100× oil immersion, 14.14 px/µm. Peripheral blood smear:
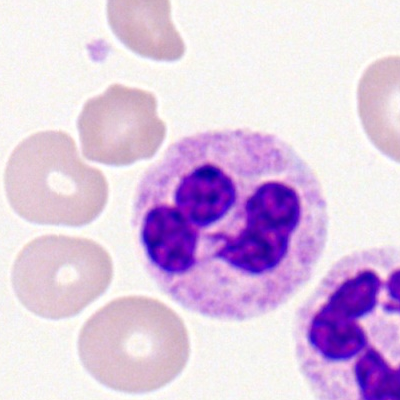
Classification — polymorphonuclear neutrophil.